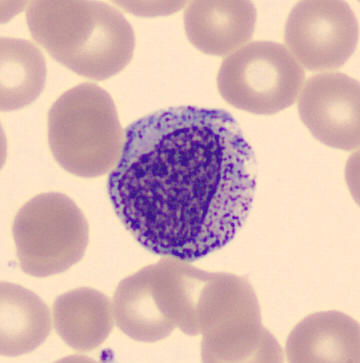

Peripheral blood smear.
Q: What is this?
A: Myelocyte.